Bone marrow smear: 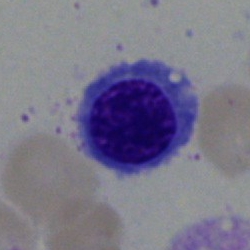{"cell_type": "nucleated red blood cell"}